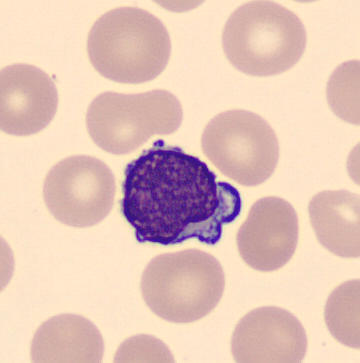 Morphological class = lymphocyte.

Image: Peripheral blood smear.